Bone marrow aspirate smear:
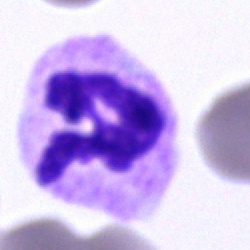Cell: polymorphonuclear neutrophil.